Bone marrow smear:
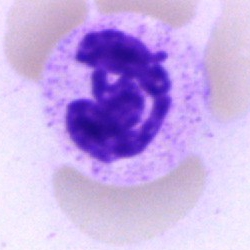 Showing a segmented neutrophil.